Bone marrow aspirate smear.
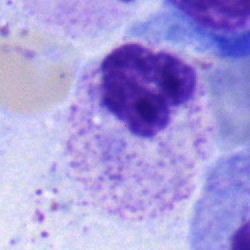 Q: What is the morphological classification of this cell?
A: It is a segmented neutrophil.